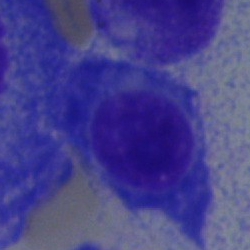

Morphology → plasma cell.